Bone marrow smear.
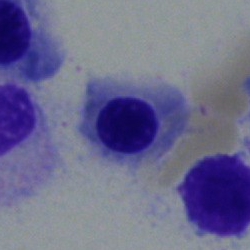A nucleated red cell.